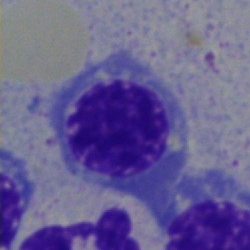

Classification = nucleated red blood cell.